Bone marrow smear. May-Grünwald-Giemsa/Pappenheim stain. Cell of interest centered in the field
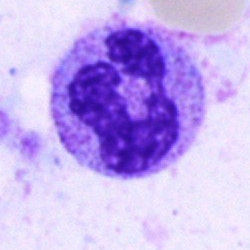Cell at the center identified as a neutrophil (segmented).